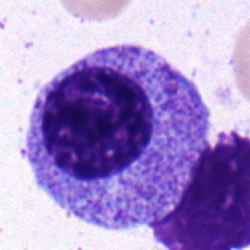

Q: Identify the cell.
A: Myelocyte.